250×250 · bone marrow smear · cropped around one cell: 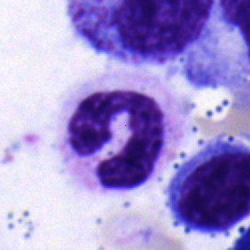

Classification = neutrophil (segmented).